250×250. Bone marrow aspirate smear:
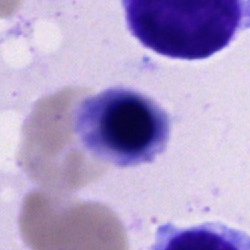
Cell type: erythroblast.